Peripheral blood smear. Romanowsky-type stain — 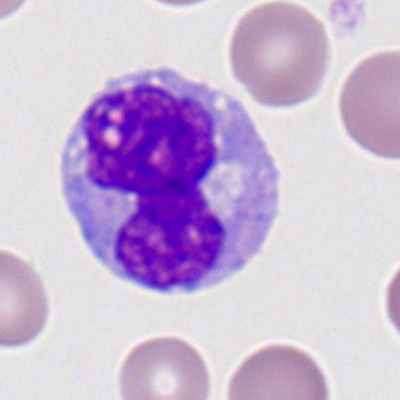

Cell — monocyte.